250 by 250 pixels · bone marrow aspirate smear:
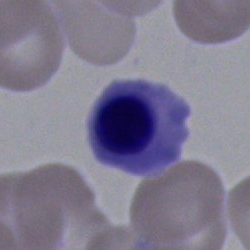
This is a nucleated red cell.